Peripheral blood film:
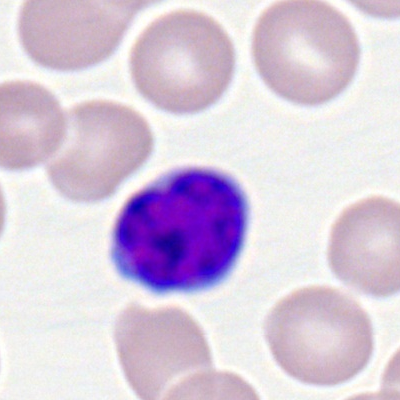Lymphocyte.